Bone marrow aspirate smear; 250×250 px.
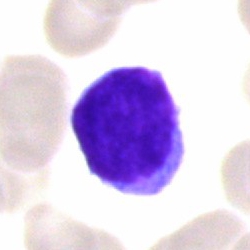
Showing a lymphocyte.